Peripheral blood film — 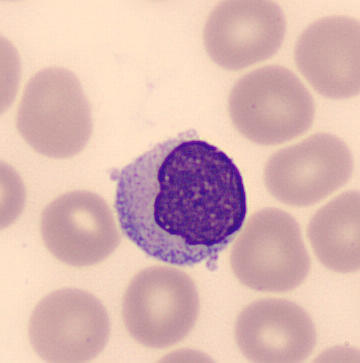 Specimen: peripheral blood film.
Cell type: lymphocyte.